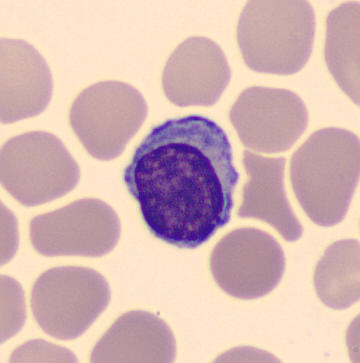

Cell type — lymphocyte.
Image: Peripheral blood film.